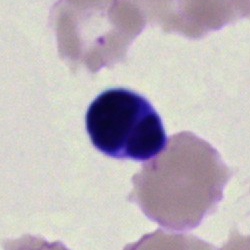 {"cell_type": "artifact"}